Bone marrow smear · May-Grünwald-Giemsa/Pappenheim stain — 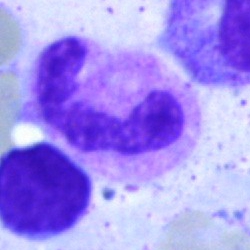
{"cell_type": "polymorphonuclear neutrophil"}